Bone marrow aspirate smear:
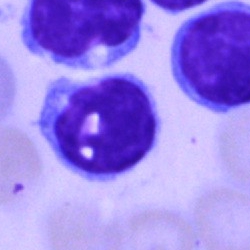
Specimen: bone marrow aspirate smear.
Cell type: lymphocyte.